Cropped around one cell. MGG-stained. Bone marrow aspirate smear: 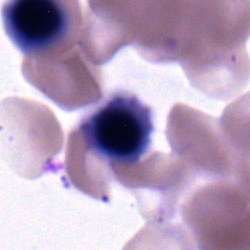

Cell at the center identified as an erythroblast.